Bone marrow aspirate smear; single-cell crop.
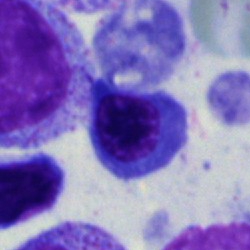

Cell type — nucleated red cell.